Bone marrow aspirate smear. 250×250 — 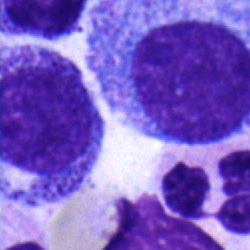 Q: Identify the cell.
A: A promyelocyte.